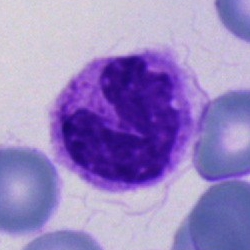 Bone marrow smear showing a polymorphonuclear neutrophil.